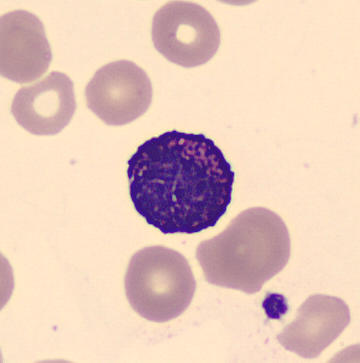

Specimen: peripheral blood smear.
Cell type: basophil.
Lineage: myeloid.